Bone marrow aspirate smear:
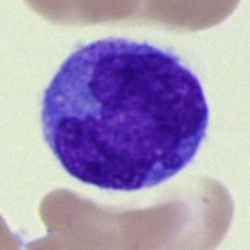
Q: What type of cell is this?
A: Monocyte.